Bone marrow smear · May-Grünwald-Giemsa/Pappenheim stain · 40× oil immersion
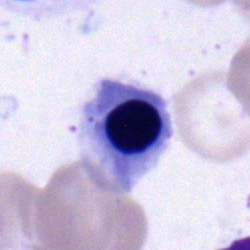
This is a nucleated red blood cell.